Image size 250×250. Pappenheim-stained. Bone marrow smear.
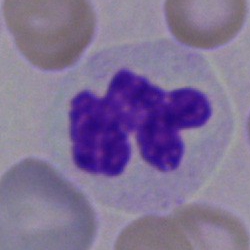

The cell shown is a segmented neutrophil.